Brightfield, 40× oil-immersion objective · bone marrow smear — 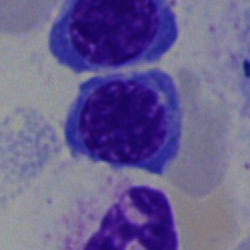
Q: What type of cell is this?
A: An erythroblast.